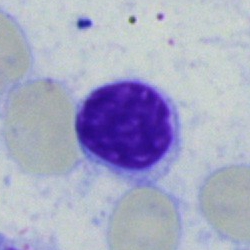

Bone marrow aspirate smear, cell at the center — lymphocyte.